Bone marrow smear · Pappenheim-stained: 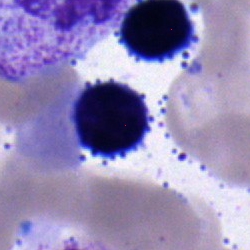
Morphology → nucleated red cell.